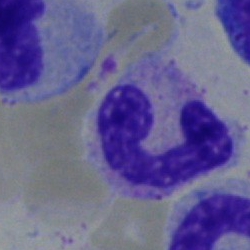 Bone marrow aspirate smear, cell at the center — neutrophil (band).